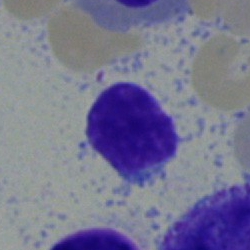

Morphology consistent with a lymphocyte.